Peripheral blood film; 360×363 px; cell of interest centered in the field:
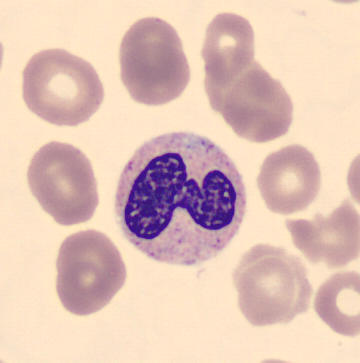 Q: What is the morphological classification of this cell?
A: A band-form neutrophil.